May-Grünwald-Giemsa-stained; peripheral blood smear
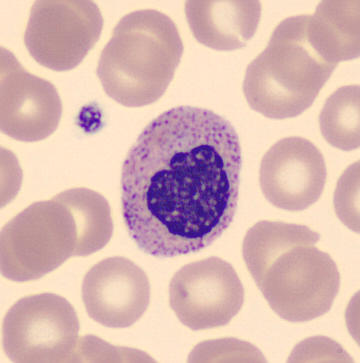
Specimen: peripheral blood smear.
Cell: metamyelocyte.
Lineage: myeloid.